Bone marrow smear — 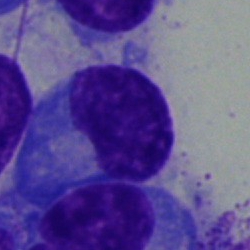Morphological class: plasma cell.